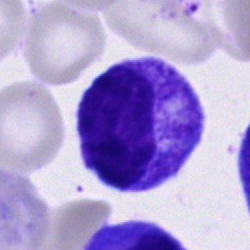
Bone marrow smear showing a progranulocyte.